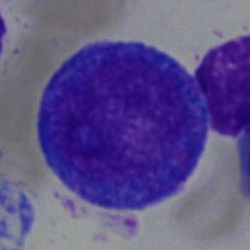
Classification — progranulocyte.